Bone marrow aspirate smear
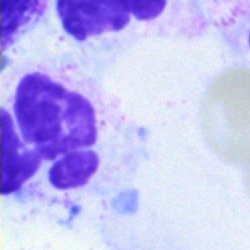The cell is artifact.